Bone marrow aspirate smear; brightfield, 40× oil-immersion objective — 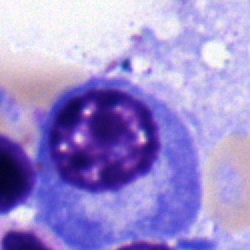

A plasma cell.